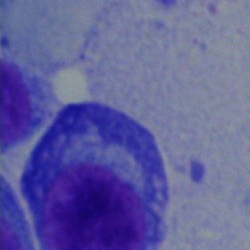 Plasma cell.